Bone marrow aspirate smear; Pappenheim-stained.
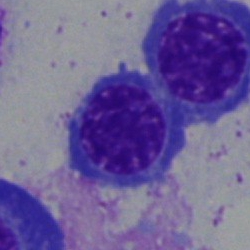

Q: Identify the cell.
A: It is a normoblast.